Bone marrow smear — 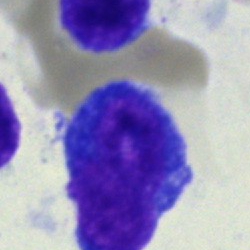Morphology → blast cell.